Bone marrow smear: 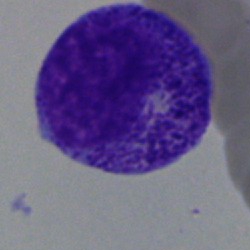 Cell = myelocyte.